Bone marrow aspirate smear:
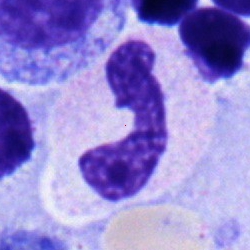

{"cell_type": "band-form neutrophil"}